Bone marrow aspirate smear. Brightfield microscopy, 40× oil immersion. Pappenheim-stained: 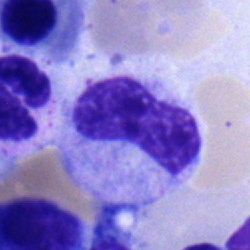 Specimen: bone marrow smear.
Morphological class: metamyelocyte.
Lineage: myeloid.